Peripheral blood smear; 400 by 400 pixels; Romanowsky stain:
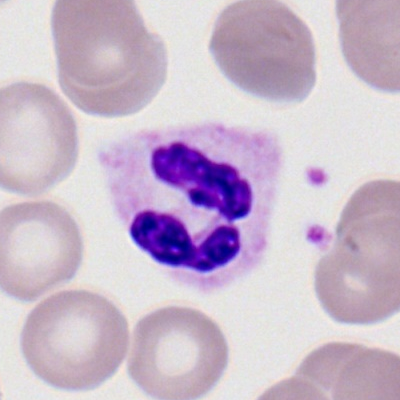Q: Identify the cell.
A: A polymorphonuclear neutrophil.